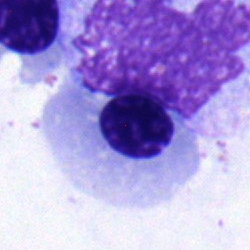

Q: Identify the cell.
A: An erythroblast.